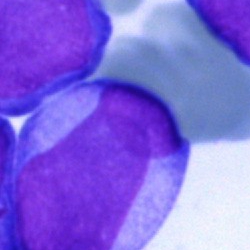 The classification is blast.